Bone marrow smear — 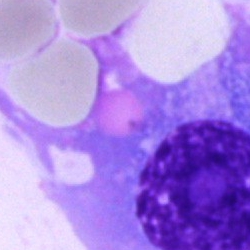 Showing a plasmacyte.